40× objective, oil immersion. Bone marrow smear. Single-cell crop.
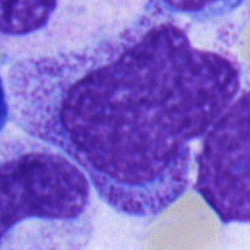

Q: What type of cell is this?
A: A myelocyte.